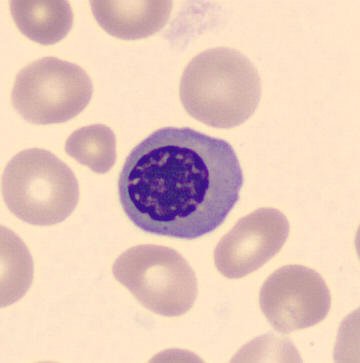

Morphological class: normoblast.
Peripheral blood film.